Bone marrow smear
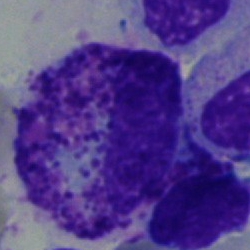 Classification = other cell.